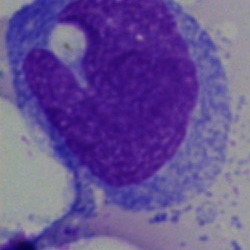 Monocyte.